Bone marrow aspirate smear: 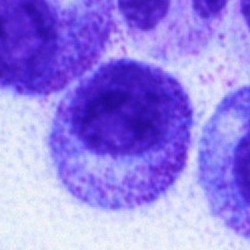Morphology consistent with a myelocyte.